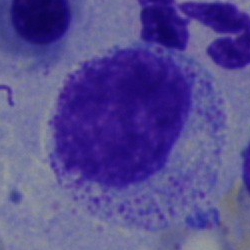Q: Which cell type is shown here?
A: It is a myelocyte.